Field centered on one cell · bone marrow aspirate smear
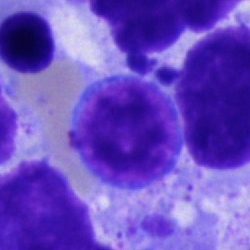
Q: What is shown here?
A: A lymphocyte.